Bone marrow smear. 250×250 px.
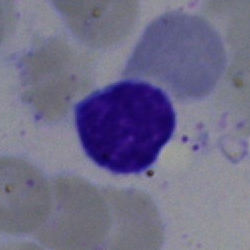Specimen: bone marrow aspirate smear.
Cell type: lymphocyte.